Bone marrow smear: 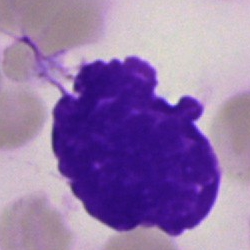

Cell type = artefact.